Bone marrow aspirate smear · image size 250×250
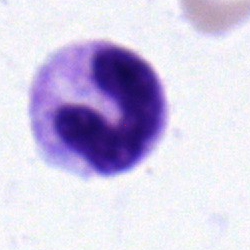

Specimen: bone marrow aspirate smear.
Cell type: band neutrophil.